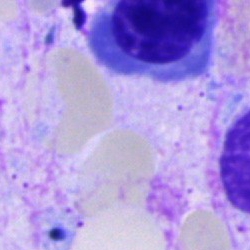Specimen: bone marrow aspirate smear.
Morphological class: nucleated red blood cell.
Lineage: erythroid.